250×250 px · bone marrow aspirate smear
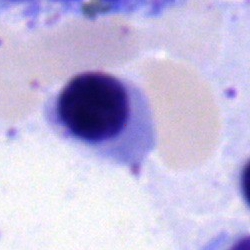
Q: Identify the cell.
A: A normoblast.